Bone marrow aspirate smear.
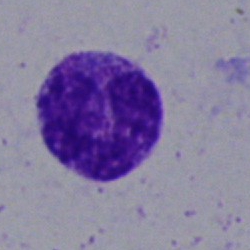

The cell shown is a band neutrophil.